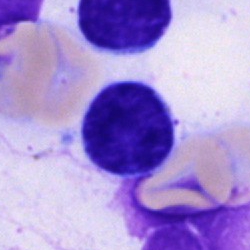 This is a lymphocyte.